Bone marrow aspirate smear
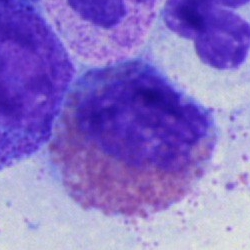

Specimen: bone marrow aspirate smear.
Cell: eosinophil.